Bone marrow smear: 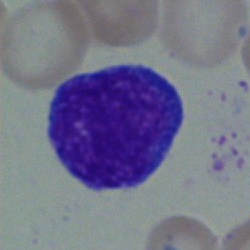 This is a blast.